Bone marrow smear. 40× oil immersion — 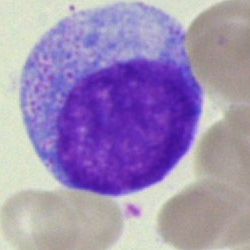
Progranulocyte.